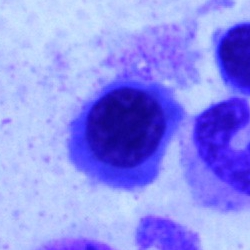
Impression → neutrophil (band).